Bone marrow aspirate smear:
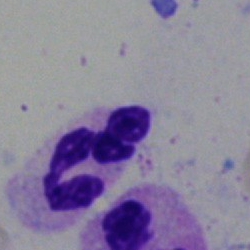

Q: What is the morphological classification of this cell?
A: This is a neutrophil (segmented).